Bone marrow aspirate smear; 40× objective, oil immersion — 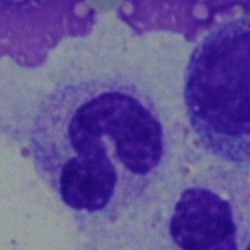
Morphology consistent with a stab cell.